Bone marrow aspirate smear. May-Grünwald-Giemsa stain.
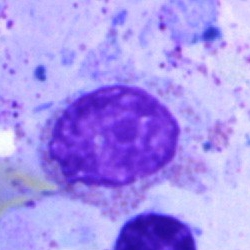

{"cell_type": "artifact"}